Bone marrow smear: 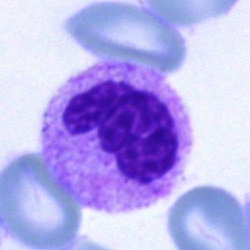Cell at the center identified as a polymorphonuclear neutrophil.